Peripheral blood film; 100× objective, oil immersion; image size 400×400: 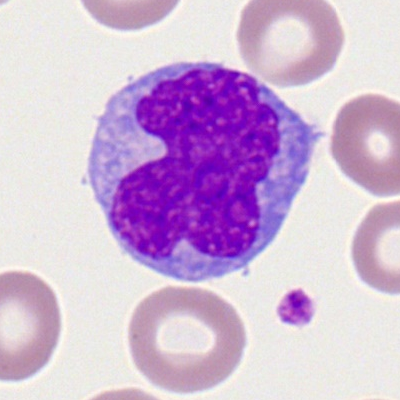Specimen: peripheral blood film.
Morphological class: monocyte.